Bone marrow aspirate smear
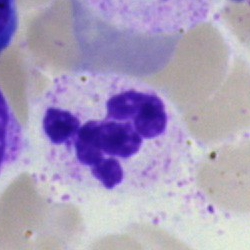Morphology consistent with a polymorphonuclear neutrophil.